Bone marrow aspirate smear. Brightfield, 40× oil-immersion objective.
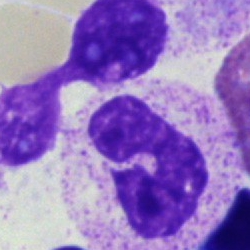This is a polymorphonuclear neutrophil.